Bone marrow aspirate smear — 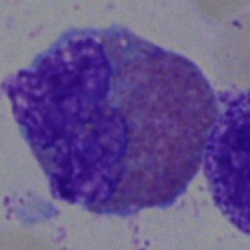

Q: Which cell type is shown here?
A: An eosinophil.